Bone marrow smear. Pappenheim-stained.
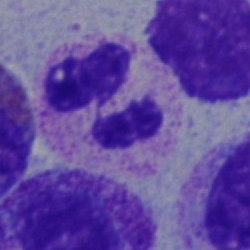
Impression → neutrophil (segmented).